Peripheral blood smear:
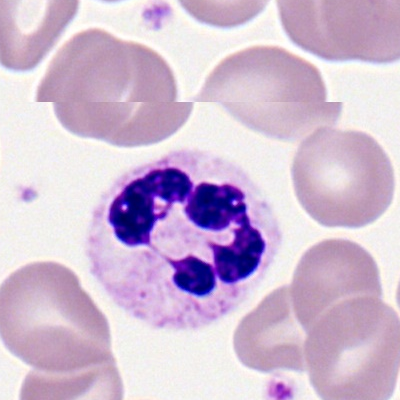 Specimen: peripheral blood film.
Classification: polymorphonuclear neutrophil.